Bone marrow aspirate smear
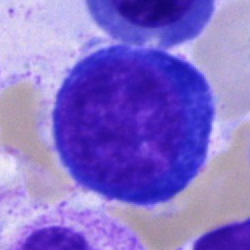

Morphological class — proerythroblast.